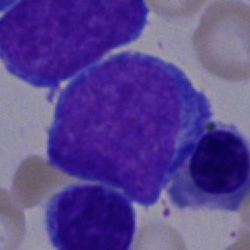

Bone marrow aspirate smear, cell at the center — blast cell.